Bone marrow smear. May-Grünwald-Giemsa/Pappenheim stain:
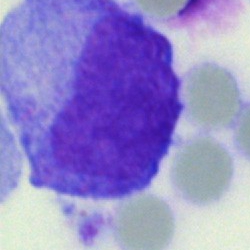Morphology — progranulocyte.